Single-cell crop · bone marrow smear:
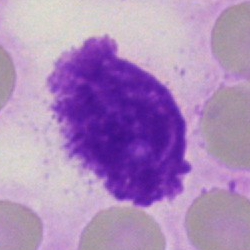 Artefact.